Bone marrow smear: 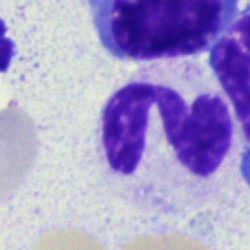 Impression — polymorphonuclear neutrophil.